MGG-stained; bone marrow aspirate smear: 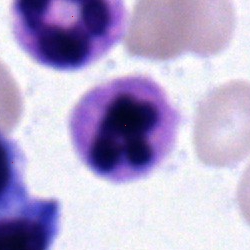Specimen: bone marrow aspirate smear.
Cell type: polymorphonuclear neutrophil.
Lineage: myeloid.